Bone marrow aspirate smear
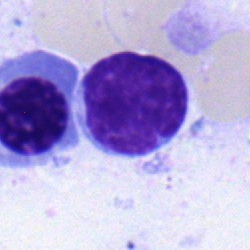 Q: Which cell type is shown here?
A: A lymphocyte.